Brightfield microscopy, 40× oil immersion; bone marrow smear:
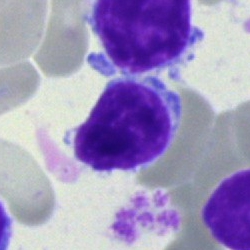 Specimen: bone marrow smear.
Cell: lymphocyte.
Lineage: lymphoid.